Bone marrow aspirate smear. 250 by 250 pixels — 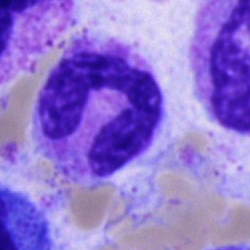
Q: Which cell type is shown here?
A: Neutrophil (band).